Bone marrow smear.
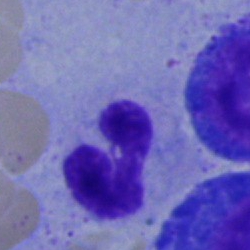

Cell: polymorphonuclear neutrophil.